Bone marrow aspirate smear:
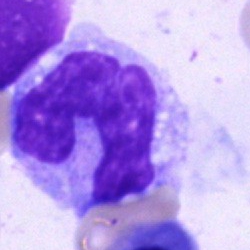 Specimen: bone marrow aspirate smear.
Classification: monocyte.
Lineage: myeloid.